Bone marrow aspirate smear — 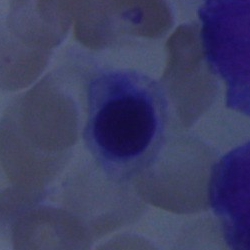

Showing a nucleated red blood cell.